Image size 250×250. Bone marrow smear — 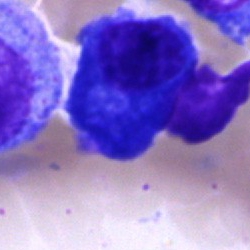

Cell type = plasmacyte.